Bone marrow smear
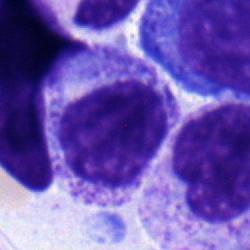 The classification is myelocyte.